Bone marrow aspirate smear.
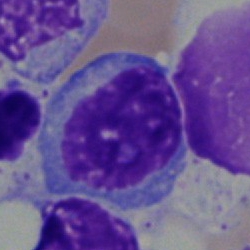
{"cell_type": "lymphocyte"}